Bone marrow aspirate smear: 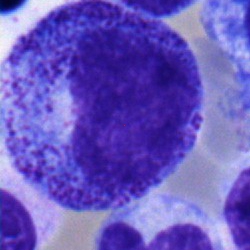
Showing a promyelocyte.